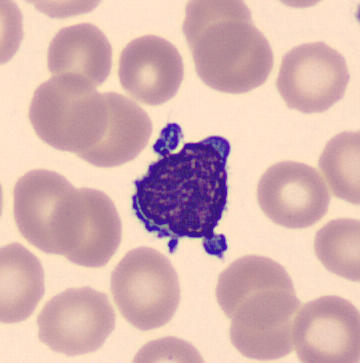 Specimen: peripheral blood film.
Cell type: lymphocyte.
Lineage: lymphoid.